Bone marrow aspirate smear
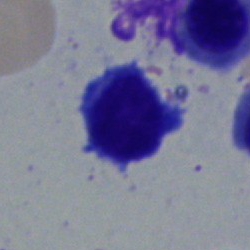

Cell — lymphocyte.